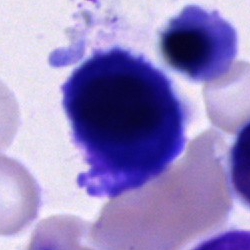

Classification = plasma cell.